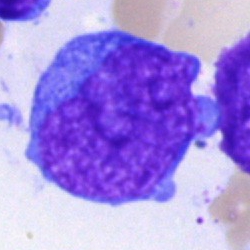
Morphological class = blast.